Bone marrow aspirate smear:
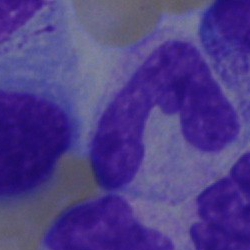
Cell at the center identified as a band-form neutrophil.